Bone marrow aspirate smear.
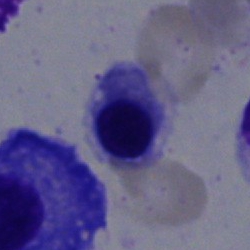

Normoblast.